Bone marrow smear.
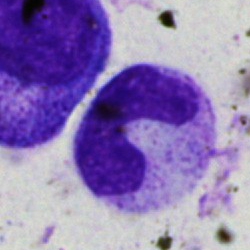{"cell_type": "band neutrophil", "lineage": "myeloid"}